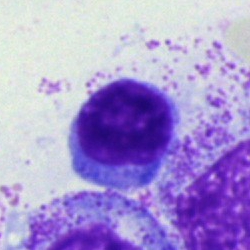The cell is lymphocyte.